Bone marrow smear.
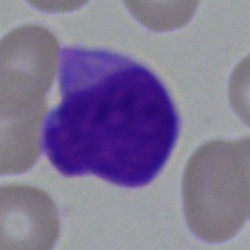
Q: What is the morphological classification of this cell?
A: Blast.